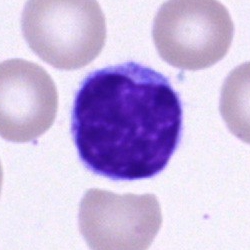 Q: What is shown here?
A: This is a lymphocyte.